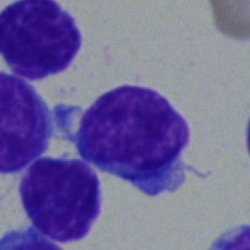
The cell type is lymphocyte.